Field centered on one cell; bone marrow smear.
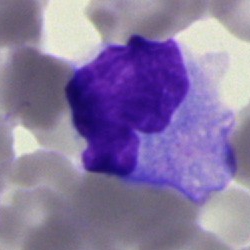
The classification is artefact.